Bone marrow smear:
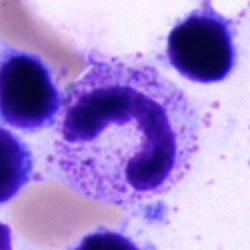
Cell type = polymorphonuclear neutrophil.